Bone marrow aspirate smear
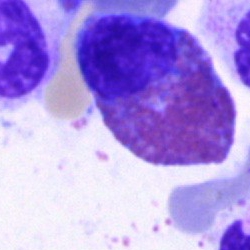
Impression — eosinophil.